Bone marrow smear
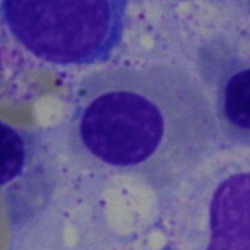 Erythroblast.